100× objective, oil immersion · peripheral blood film: 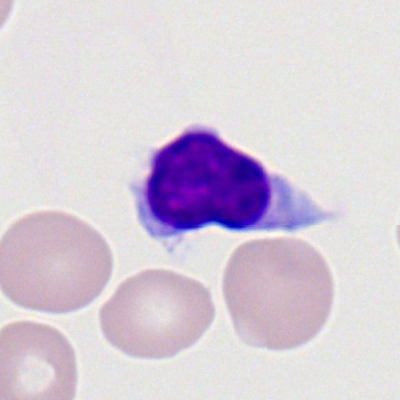

Specimen: peripheral blood film.
Cell type: lymphocyte.
Lineage: lymphoid.